Bone marrow smear. Field centered on one cell
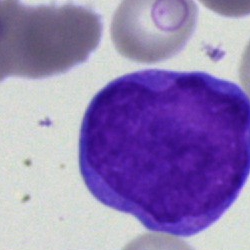
Q: Which cell type is shown here?
A: It is a blast.